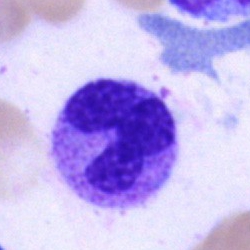
Q: What is the morphological classification of this cell?
A: A segmented neutrophil.